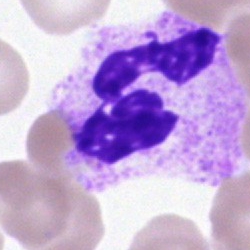 Morphology consistent with a segmented neutrophil.